Brightfield microscopy, 40× oil immersion. Bone marrow aspirate smear. May-Grünwald-Giemsa/Pappenheim stain — 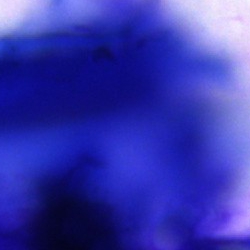Showing an artefact.